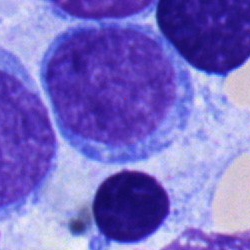Q: What cell is this?
A: A blast.